Bone marrow aspirate smear — 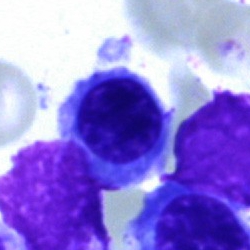

Classification: nucleated red cell.